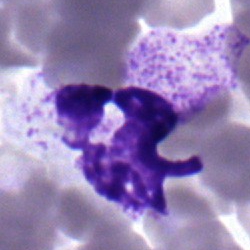

Myelocyte.